Bone marrow aspirate smear
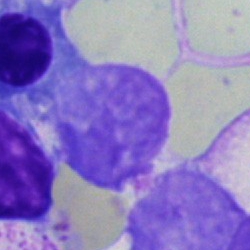

Q: What is shown here?
A: This is an artefact.